40× objective, oil immersion. Bone marrow smear
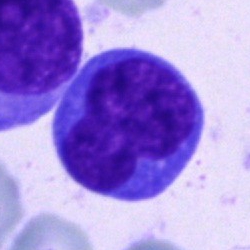 Q: Which cell type is shown here?
A: A blast.